Bone marrow aspirate smear — 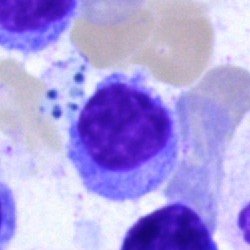Classification = lymphocyte.